40× objective, oil immersion. May-Grünwald-Giemsa/Pappenheim stain. Bone marrow aspirate smear
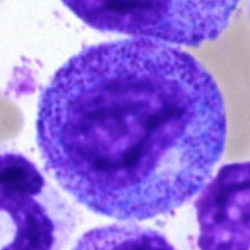

Promyelocyte.